Peripheral blood film
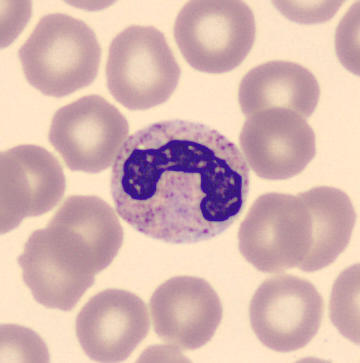 Cell type = neutrophil (band).